Peripheral blood film.
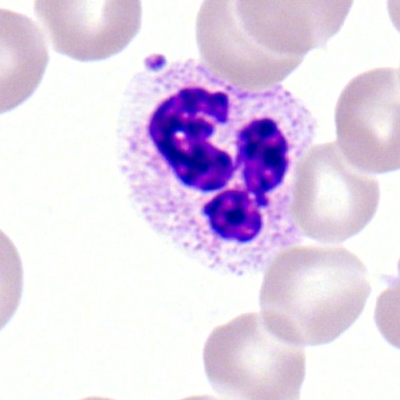

Morphology consistent with a segmented neutrophil.